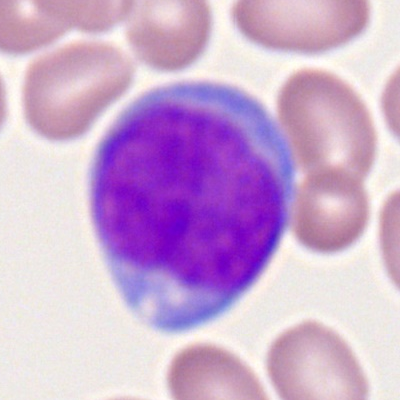This is a myeloid blast.